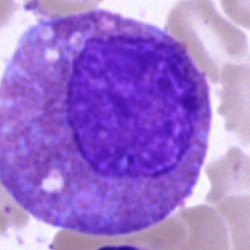
Cell type = eosinophilic granulocyte.